Brightfield, 40× oil-immersion objective. Bone marrow aspirate smear.
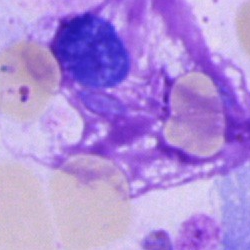 {"cell_type": "artifact"}